Single-cell crop; bone marrow aspirate smear.
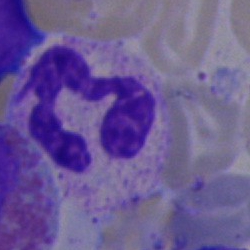
A polymorphonuclear neutrophil.